Bone marrow smear:
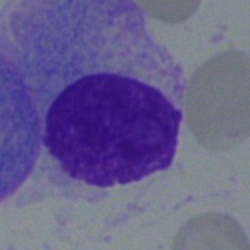 Impression → plasmacyte.